Bone marrow aspirate smear:
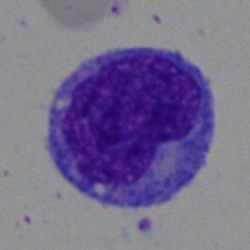 The cell shown is a metamyelocyte.